Image size 250×250 · field centered on one cell · bone marrow smear: 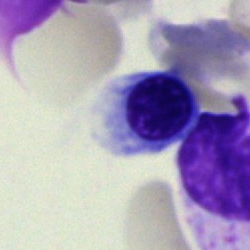

Morphology → nucleated red blood cell.